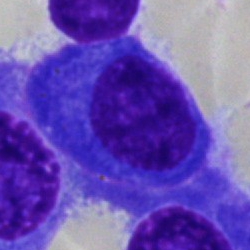Impression → plasmacyte.